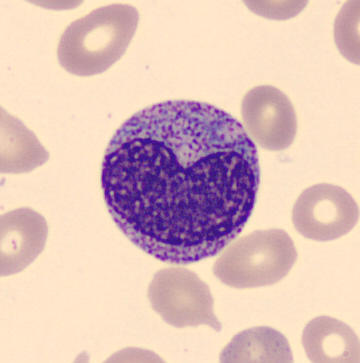
The cell shown is a promyelocyte.

Peripheral blood smear; single-cell crop; CellaVision DM96.